Bone marrow aspirate smear: 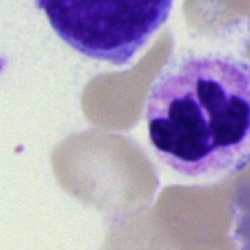 Morphology consistent with a segmented neutrophil.